Romanowsky-stained · peripheral blood film.
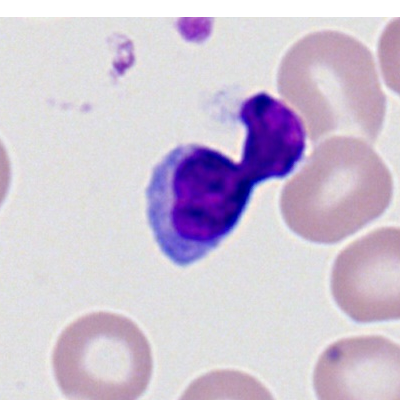

Q: What is shown here?
A: Lymphocyte.